Cropped around one cell. Bone marrow smear. May-Grünwald-Giemsa/Pappenheim stain — 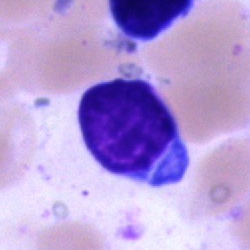
Q: What is the morphological classification of this cell?
A: It is a lymphocyte.